Bone marrow aspirate smear: 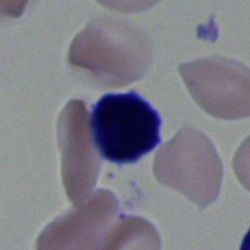 Q: What cell is this?
A: It is a lymphocyte.